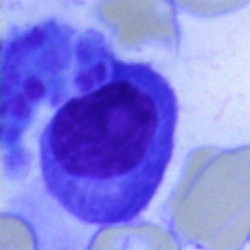

The cell type is plasmacyte.